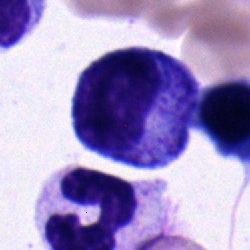Morphological class — progranulocyte.